Bone marrow smear:
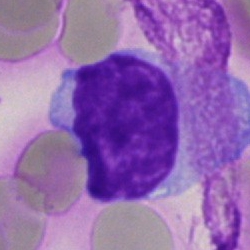 Morphology — lymphocyte.